Cropped around one cell; May-Grünwald-Giemsa/Pappenheim stain; bone marrow aspirate smear
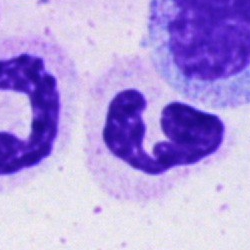

The cell shown is a polymorphonuclear neutrophil.